Bone marrow smear.
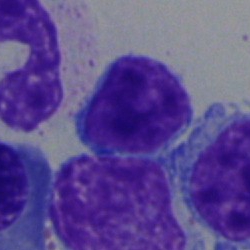
{"cell_type": "lymphocyte", "lineage": "lymphoid"}